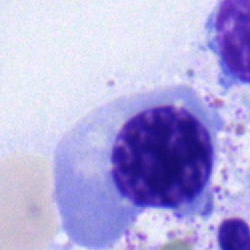The cell is normoblast.